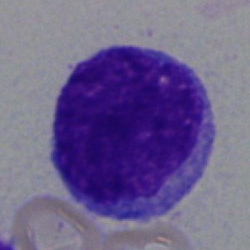

Specimen: bone marrow smear.
Cell: blast cell.